Field centered on one cell · 250×250 · bone marrow aspirate smear — 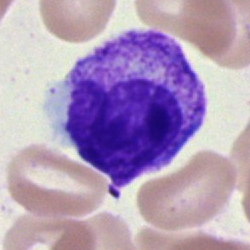
Metamyelocyte.